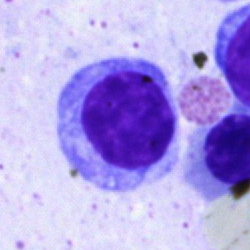 Q: What cell is this?
A: Lymphocyte.